Field centered on one cell. Bone marrow aspirate smear
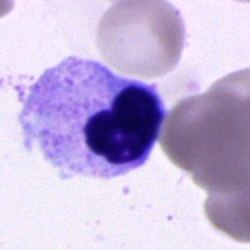 {"cell_type": "unidentifiable cell"}